40× objective, oil immersion. Bone marrow aspirate smear.
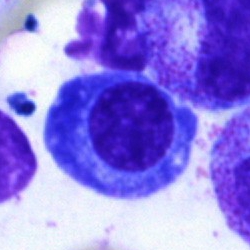

The cell shown is a plasmacyte.